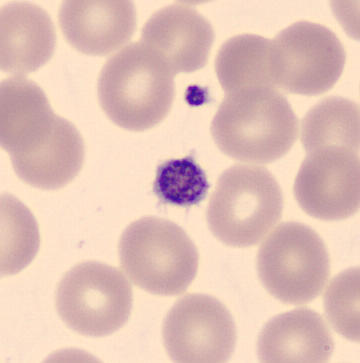

Image: Peripheral blood smear. Showing a thrombocyte.